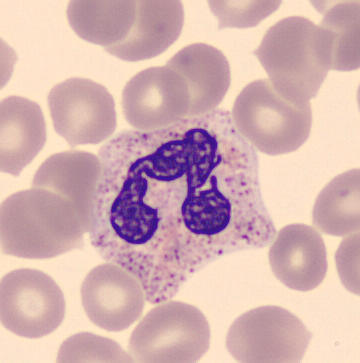

Morphology consistent with a segmented neutrophil.